250×250 px; bone marrow aspirate smear.
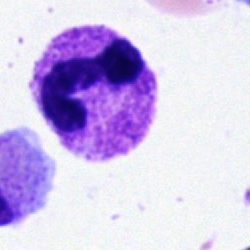 The cell type is neutrophil (segmented).